Peripheral blood smear; 100× objective, oil immersion — 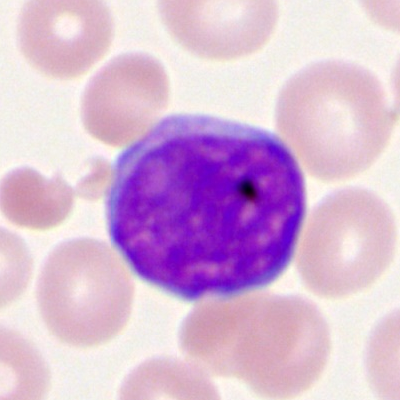Cell: myeloblast.